May-Grünwald-Giemsa/Pappenheim stain. Bone marrow smear:
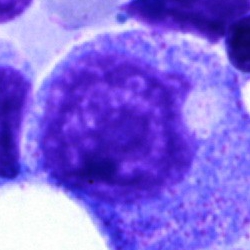This is a promyelocyte.